Bone marrow aspirate smear
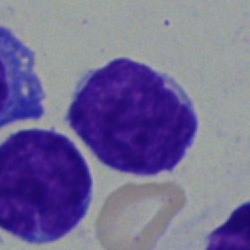 Q: What type of cell is this?
A: A lymphocyte.